Bone marrow smear
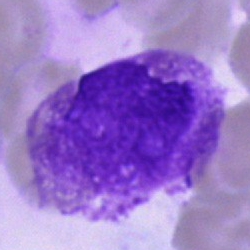 Cell at the center identified as an artifact.